MGG-stained. Bone marrow smear:
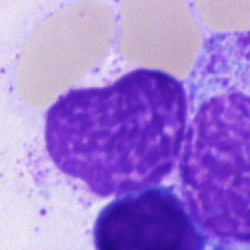
The cell shown is an artefact.